250×250 px; bone marrow smear
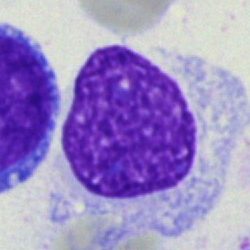Showing an artifact.